40× objective, oil immersion; bone marrow aspirate smear; cropped around one cell:
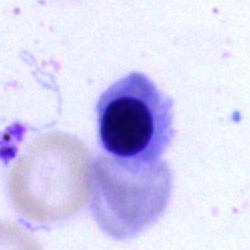Cell at the center identified as an erythroblast.